Bone marrow aspirate smear · image size 250×250:
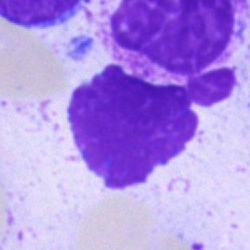
Q: What is shown here?
A: An artefact.